Bone marrow aspirate smear — 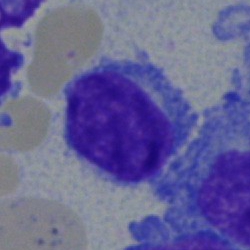A lymphocyte.